Bone marrow smear. 40× objective, oil immersion:
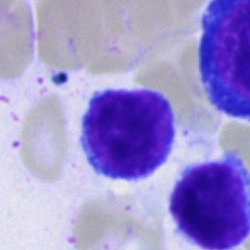

Cell at the center identified as a lymphocyte.